Bone marrow aspirate smear — 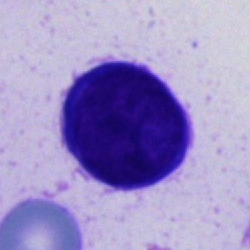An unidentifiable cell.